Brightfield microscopy, 40× oil immersion; image size 250×250; bone marrow aspirate smear:
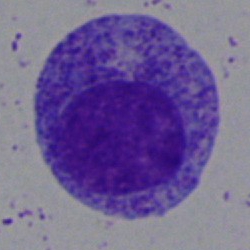 The cell is myelocyte.